Bone marrow aspirate smear; May-Grünwald-Giemsa stain:
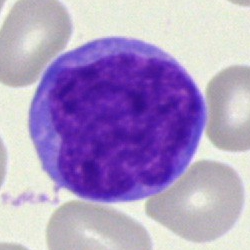
Impression → blast.